Romanowsky stain · peripheral blood film · image size 400×400
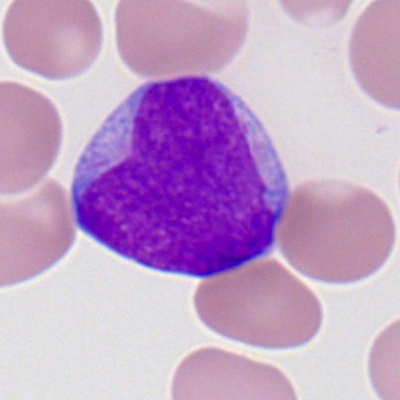

Impression — myeloid blast.